Bone marrow aspirate smear:
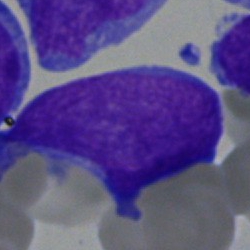
Q: Identify the cell.
A: A blast cell.